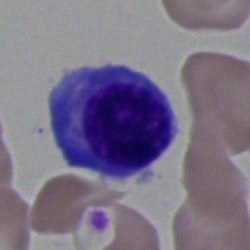
Q: What is the morphological classification of this cell?
A: Lymphocyte.